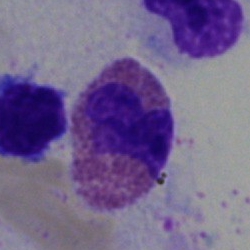

Cell — eosinophilic granulocyte.